May-Grünwald-Giemsa stain · bone marrow smear:
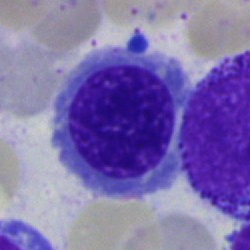
Cell type = nucleated red blood cell.